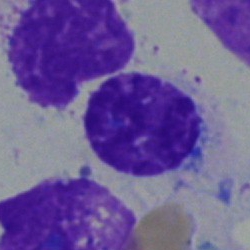 Classification — lymphocyte.